250×250 · cropped around one cell · bone marrow smear:
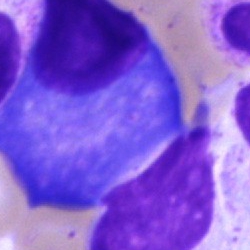Morphology — plasmacyte.